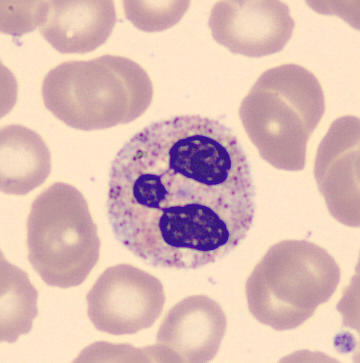{"cell_type": "segmented neutrophil"}